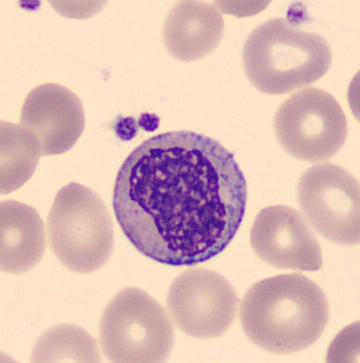 CellaVision DM96. Peripheral blood smear.
Q: What cell is this?
A: This is a myelocyte.